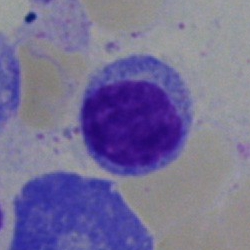

Lymphocyte.